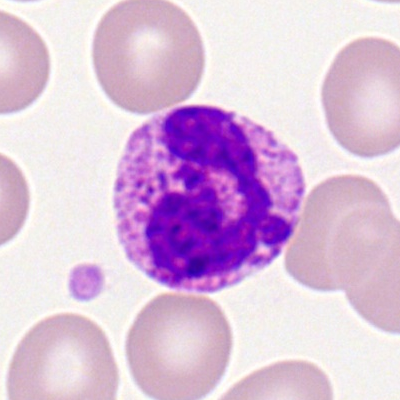

Q: Identify the cell.
A: This is a basophilic granulocyte.